May-Grünwald-Giemsa stain. Bone marrow smear — 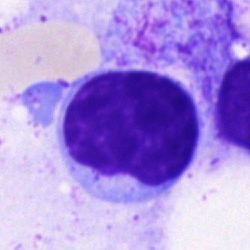
Morphological class: blast cell.